Bone marrow smear:
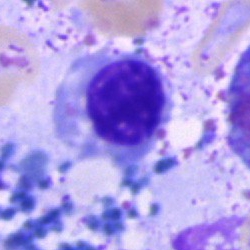 The classification is normoblast.